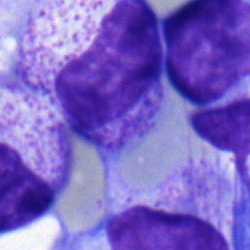 Cell — metamyelocyte.